Bone marrow aspirate smear; cropped around one cell:
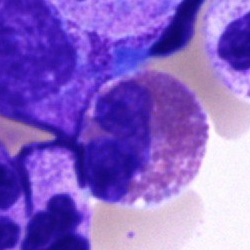 Impression — eosinophil.